Bone marrow smear; cropped around one cell.
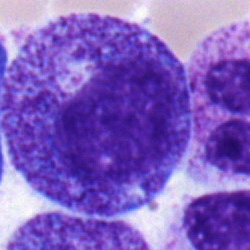

Specimen: bone marrow aspirate smear.
Cell type: progranulocyte.